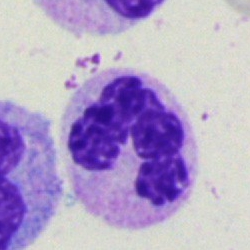
Single-cell crop from a bone marrow smear: segmented neutrophil.